Peripheral blood smear:
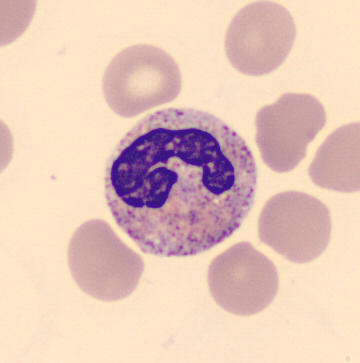The cell shown is a segmented neutrophil.